40× oil immersion; cell of interest centered in the field; bone marrow aspirate smear
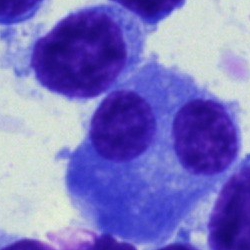Cell type: plasma cell.